Bone marrow smear.
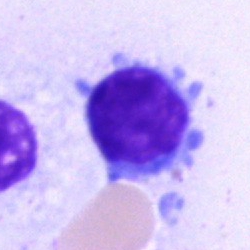

The morphological class is lymphocyte.